Bone marrow smear — 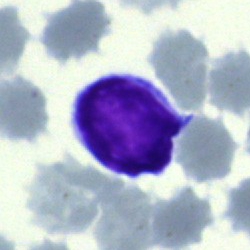 Morphological class — lymphocyte.